Bone marrow aspirate smear — 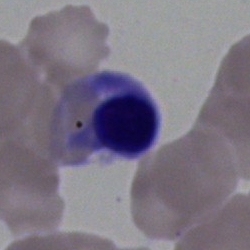
Morphology consistent with a normoblast.